Image size 250×250. Bone marrow smear. May-Grünwald-Giemsa/Pappenheim stain — 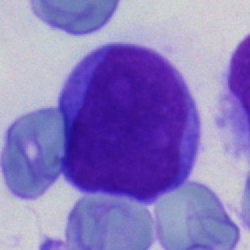 Cell at the center identified as a blast.